Pappenheim-stained; image size 250×250; bone marrow smear:
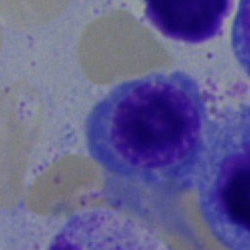 Erythroblast.